Bone marrow smear.
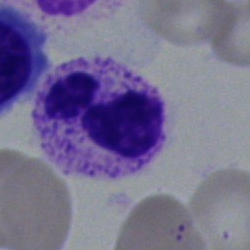 Q: Which cell type is shown here?
A: A segmented neutrophil.